Bone marrow aspirate smear
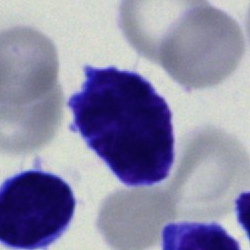 Morphology → blast.